Bone marrow smear.
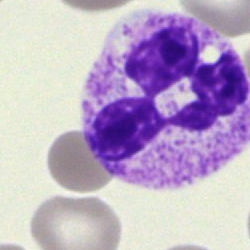
Morphology consistent with a polymorphonuclear neutrophil.